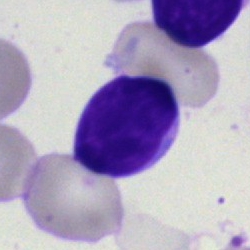
Q: Which cell type is shown here?
A: This is a lymphocyte.